Image size 250×250. Bone marrow aspirate smear: 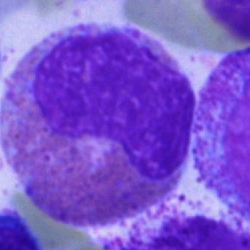

The cell shown is an eosinophilic granulocyte.